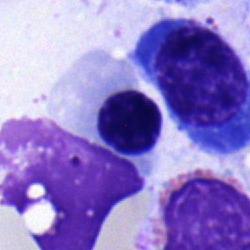

Morphology consistent with a normoblast.